Cropped around one cell. Bone marrow aspirate smear. May-Grünwald-Giemsa stain
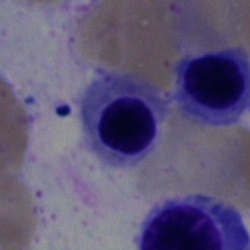

Cell type — nucleated red blood cell.